Bone marrow smear
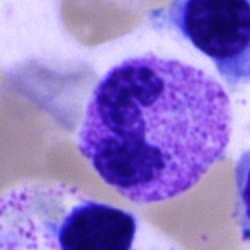

Morphology consistent with a neutrophil (segmented).